Bone marrow aspirate smear · single-cell crop.
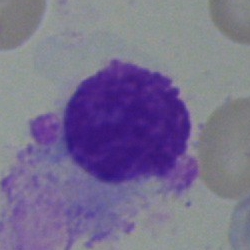 Morphology — artefact.